Bone marrow aspirate smear: 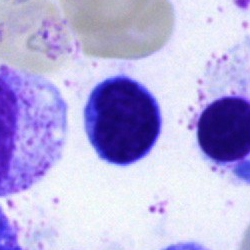

This is a lymphocyte.